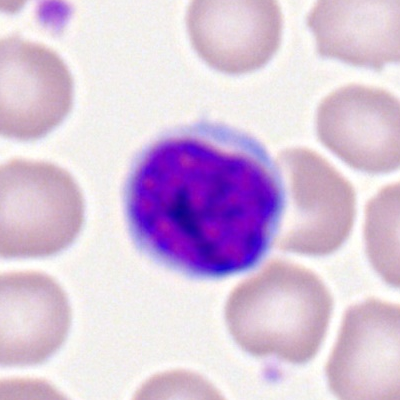

Specimen: peripheral blood film.
Morphological class: lymphocyte.
Lineage: lymphoid.